Bone marrow smear: 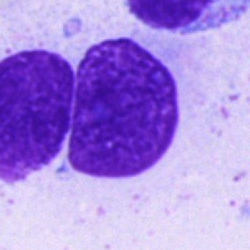 Artefact.